Bone marrow smear
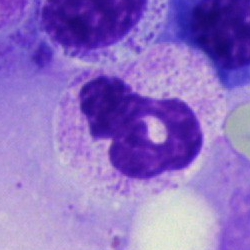
Impression — neutrophil (segmented).